Bone marrow smear · May-Grünwald-Giemsa/Pappenheim stain
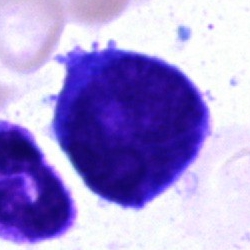

Q: What is the morphological classification of this cell?
A: A blast.